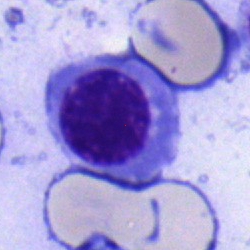Q: Which cell type is shown here?
A: It is a nucleated red cell.